Bone marrow smear · May-Grünwald-Giemsa stain: 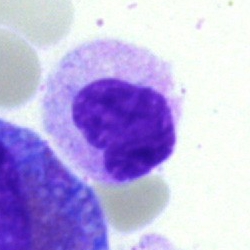

Morphological class — metamyelocyte.